Bone marrow aspirate smear. Brightfield, 40× oil-immersion objective. 250×250:
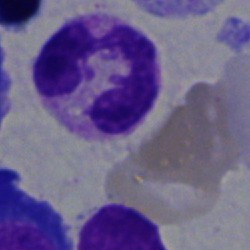

Cell type = neutrophil (segmented).